Bone marrow aspirate smear · 40× objective, oil immersion.
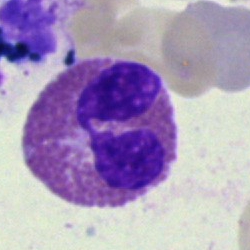 Eosinophilic granulocyte.